Cropped around one cell · bone marrow aspirate smear.
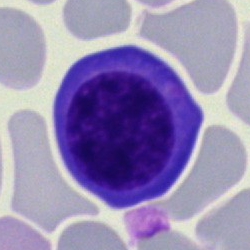

Cell: nucleated red cell.